Bone marrow aspirate smear — 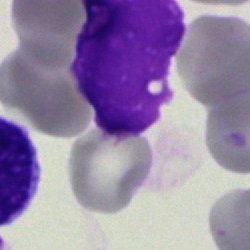
Cell at the center identified as an artifact.